MGG-stained. Brightfield microscopy, 40× oil immersion. Bone marrow smear
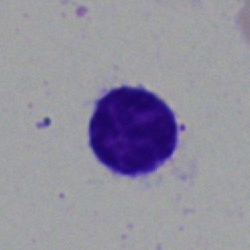Morphology consistent with a lymphocyte.